Bone marrow smear; field centered on one cell.
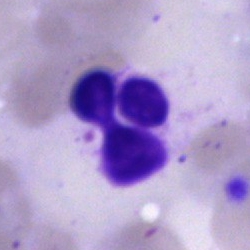
The classification is segmented neutrophil.